Cropped around one cell · peripheral blood smear.
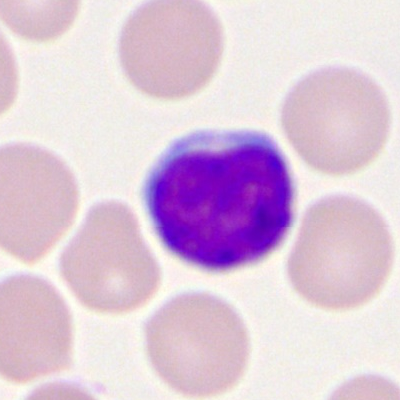
Morphology consistent with a typical lymphocyte.